Bone marrow smear: 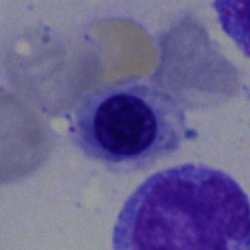 Morphology → erythroblast.